Bone marrow smear:
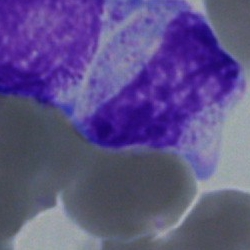
Q: Identify the cell.
A: A metamyelocyte.